Brightfield microscopy, 40× oil immersion. Bone marrow aspirate smear — 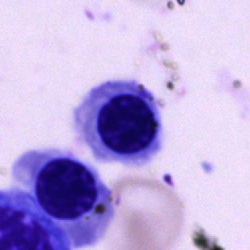 A nucleated red blood cell.